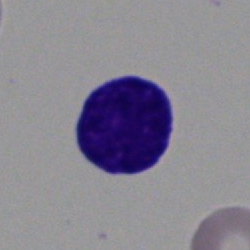

Specimen: bone marrow smear.
Morphological class: blast.